Bone marrow aspirate smear: 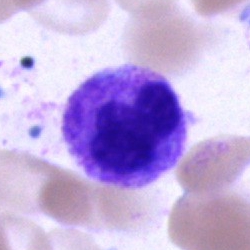 Specimen: bone marrow smear.
Cell type: polymorphonuclear neutrophil.
Lineage: myeloid.